Single-cell crop; bone marrow aspirate smear: 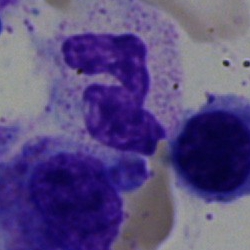
Specimen: bone marrow smear.
Morphological class: polymorphonuclear neutrophil.
Lineage: myeloid.